250×250 px. MGG-stained. Bone marrow smear
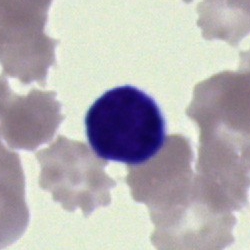
An artifact.